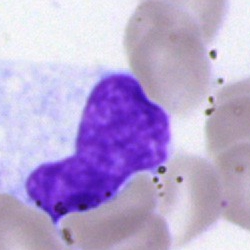

Q: What is shown here?
A: This is a band-form neutrophil.